MGG-stained; bone marrow smear.
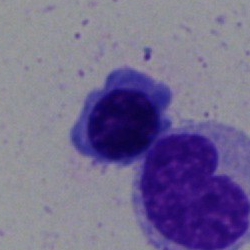

Classification — nucleated red blood cell.